Bone marrow aspirate smear: 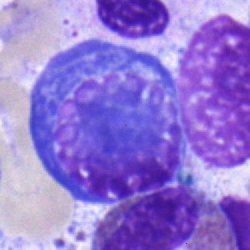Morphology consistent with a nucleated red cell.